Peripheral blood film:
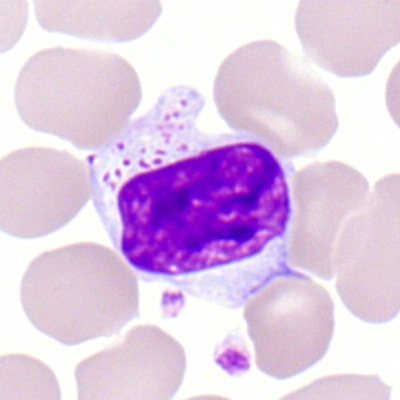

The cell shown is a lymphocyte.